May-Grünwald-Giemsa/Pappenheim stain · bone marrow aspirate smear — 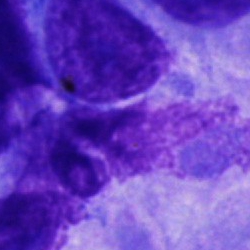 Q: Identify the cell.
A: A cell not matching the other categories.